40× objective, oil immersion · bone marrow aspirate smear — 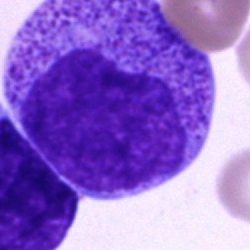 A promyelocyte.